Bone marrow smear:
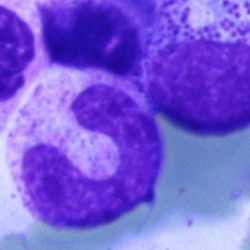Stab cell.